Bone marrow aspirate smear: 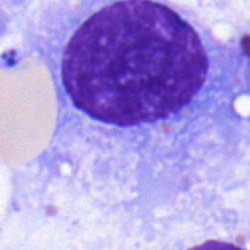 Classification — plasmacyte.